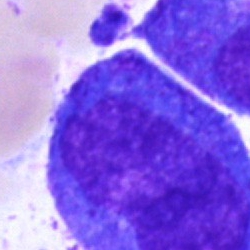Specimen: bone marrow smear.
Cell type: promyelocyte.